Single-cell crop · bone marrow aspirate smear
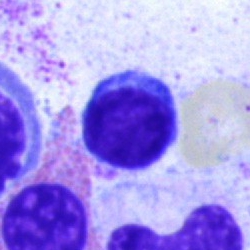

Cell at the center identified as a lymphocyte.